Bone marrow aspirate smear; cropped around one cell; May-Grünwald-Giemsa stain — 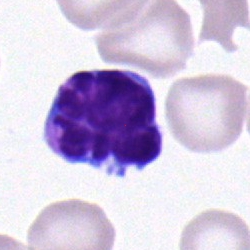

A lymphocyte.